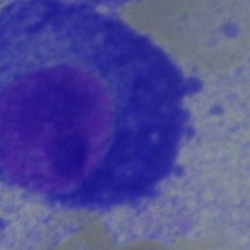
Morphology — plasma cell.